Bone marrow aspirate smear
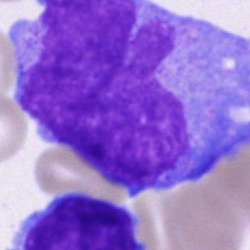

Impression — blast.